Bone marrow aspirate smear.
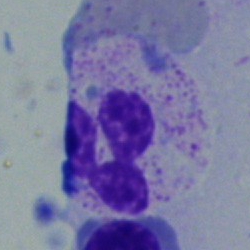 Specimen: bone marrow smear.
Morphological class: segmented neutrophil.
Lineage: myeloid.